Bone marrow aspirate smear
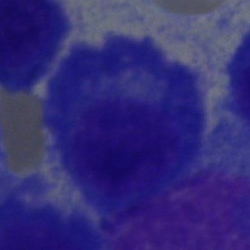Showing a plasma cell.